Bone marrow smear
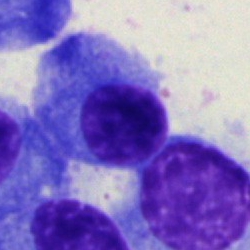Q: Which cell type is shown here?
A: It is a plasma cell.